Pappenheim-stained · 250×250 px · bone marrow smear:
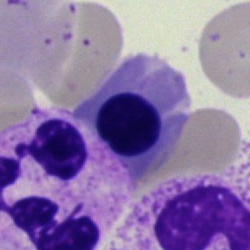 Morphology consistent with a normoblast.